Cropped around one cell; bone marrow smear; 40× objective, oil immersion.
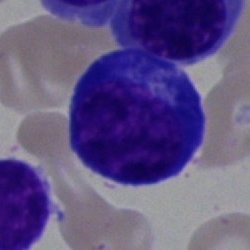Nucleated red cell.